Bone marrow aspirate smear.
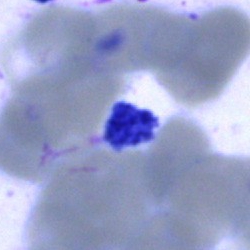 Morphology consistent with an artifact.